Bone marrow aspirate smear
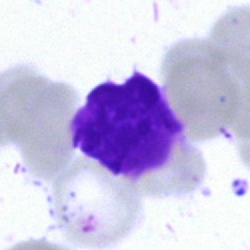
Cell = artefact.